Bone marrow aspirate smear; May-Grünwald-Giemsa stain; brightfield, 40× oil-immersion objective:
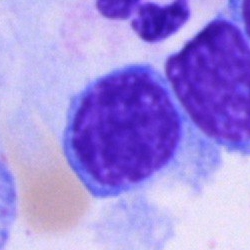Morphology consistent with a lymphocyte.